Bone marrow aspirate smear. MGG-stained
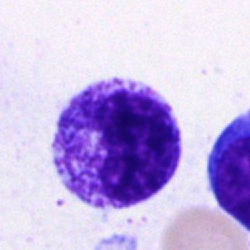 Cell = metamyelocyte.